Bone marrow aspirate smear
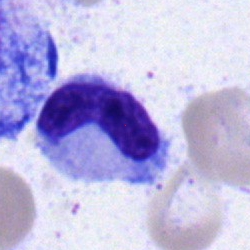
Morphological class: neutrophil (band).